Bone marrow aspirate smear. 250 by 250 pixels. 40× objective, oil immersion — 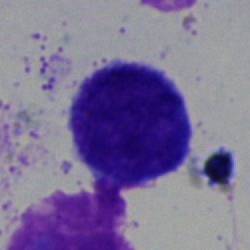The cell shown is a lymphocyte.